May-Grünwald-Giemsa stain. Bone marrow aspirate smear. Brightfield microscopy, 40× oil immersion: 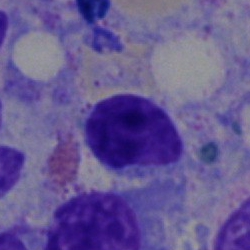Classification: lymphocyte.